Bone marrow smear
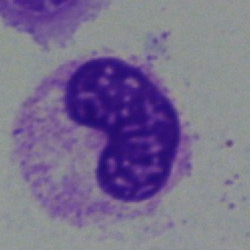 Specimen: bone marrow smear.
Cell: neutrophil (band).
Lineage: myeloid.